Bone marrow smear — 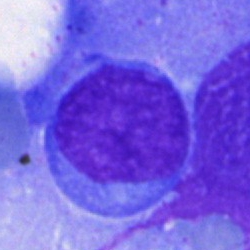

Q: What cell is this?
A: Blast.